Bone marrow aspirate smear.
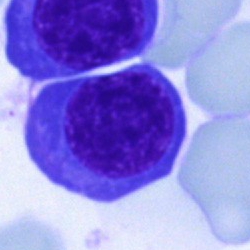
Cell — erythroblast.